Cropped around one cell; peripheral blood smear
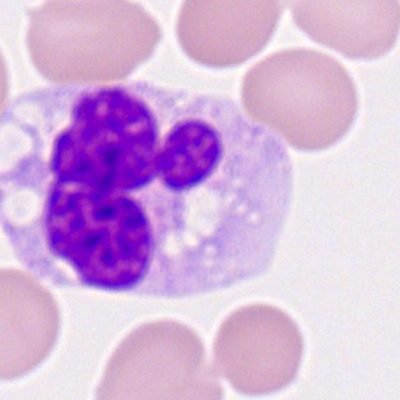

Morphological class: monocyte.